Bone marrow smear. Image size 250×250. Cropped around one cell.
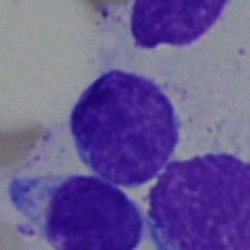 Q: What is shown here?
A: It is an artefact.